Bone marrow smear.
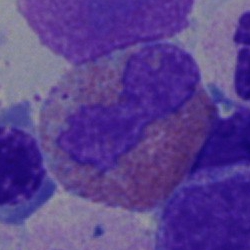

Classification = eosinophil.